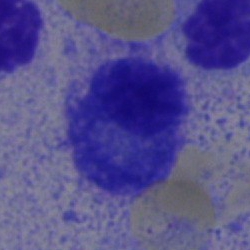
Cell — plasmacyte.